Bone marrow smear
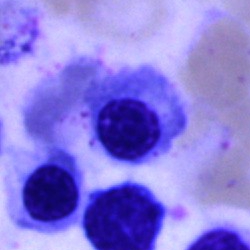 Impression → nucleated red cell.